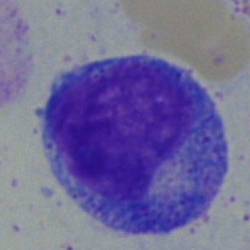 Specimen: bone marrow smear.
Classification: promyelocyte.
Lineage: myeloid.